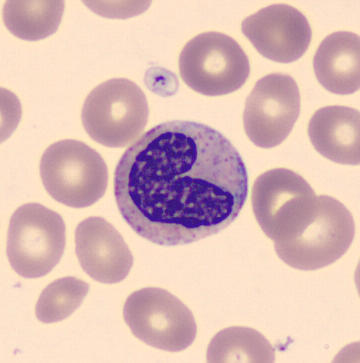 Preparation: Peripheral blood smear.
This is a metamyelocyte.